Bone marrow smear:
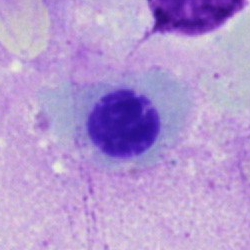
Cell type — normoblast.